Bone marrow smear:
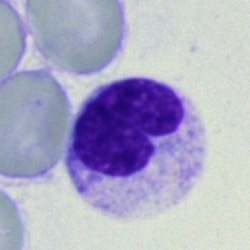Cell at the center identified as a neutrophil (band).